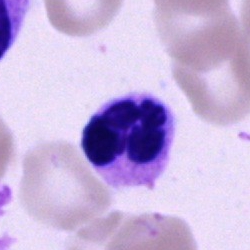

Q: What cell is this?
A: This is a polymorphonuclear neutrophil.